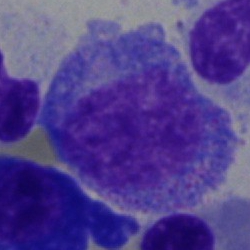
Specimen: bone marrow aspirate smear.
Morphological class: promyelocyte.